Bone marrow aspirate smear: 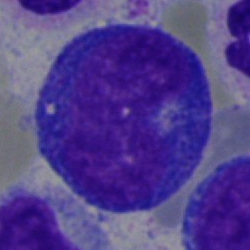

Q: What is the morphological classification of this cell?
A: Normoblast.